Bone marrow smear. Pappenheim-stained
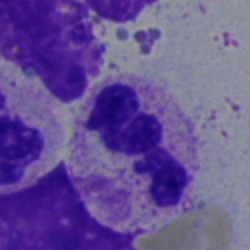

Showing a neutrophil (segmented).